Peripheral blood smear:
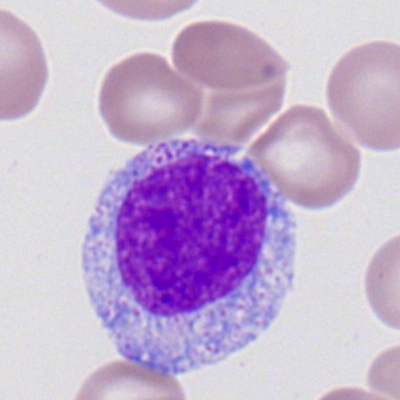 A myelocyte.